Cropped around one cell; bone marrow smear; 250×250 px.
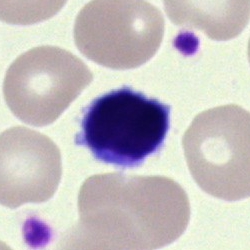
Morphology → lymphocyte.